Peripheral blood film:
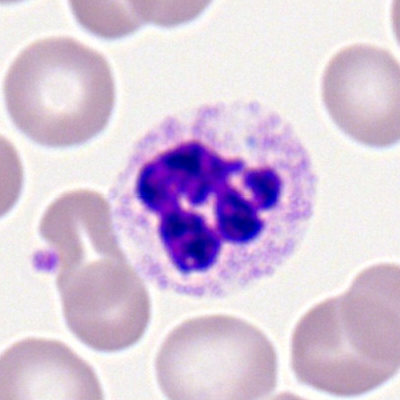
Morphological class = segmented neutrophil.